Bone marrow aspirate smear: 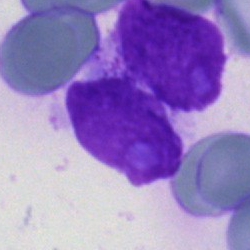 Morphology consistent with an artefact.